Peripheral blood smear; Romanowsky-type stain; 400×400.
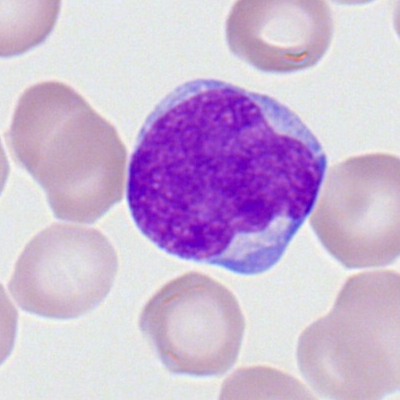Cell type — myeloid blast.